Bone marrow smear — 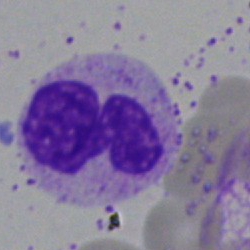 Q: What is shown here?
A: This is a segmented neutrophil.